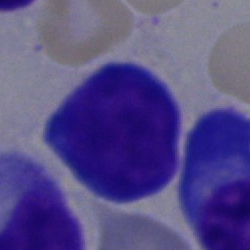

Impression — pronormoblast.